Bone marrow smear. 250×250 px.
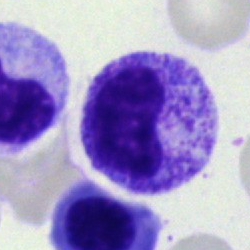The morphological class is metamyelocyte.